250×250 px · cell of interest centered in the field · bone marrow aspirate smear
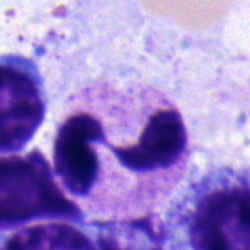

Impression → polymorphonuclear neutrophil.